Bone marrow aspirate smear:
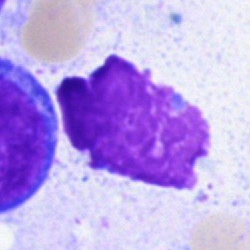
Impression — artefact.